Bone marrow aspirate smear:
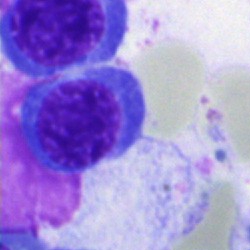

Specimen: bone marrow aspirate smear.
Cell type: nucleated red cell.
Lineage: erythroid.